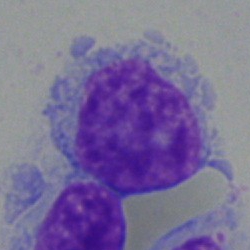
Cell type = lymphocyte.